Bone marrow smear:
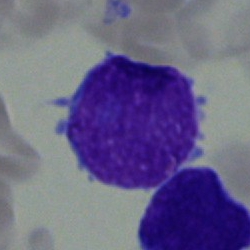
This is a blast cell.